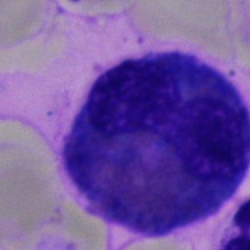

Impression → eosinophil.